Bone marrow aspirate smear.
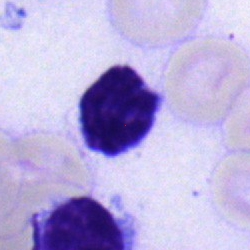 Classification: lymphocyte.